Peripheral blood smear:
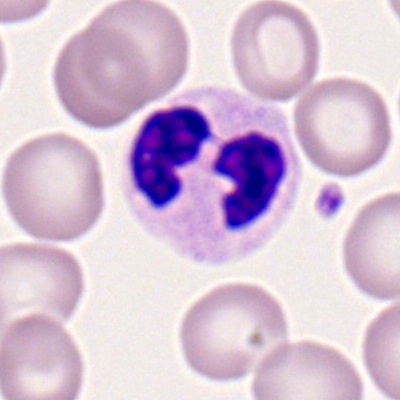Morphology consistent with a segmented neutrophil.